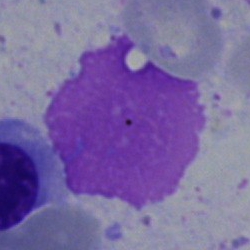
Specimen: bone marrow aspirate smear.
Morphological class: artifact.